Bone marrow aspirate smear; MGG-stained.
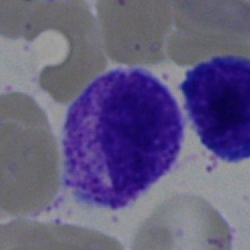 Specimen: bone marrow aspirate smear.
Morphological class: myelocyte.
Lineage: myeloid.